Bone marrow aspirate smear; May-Grünwald-Giemsa/Pappenheim stain — 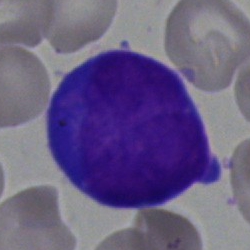

Impression → blast.